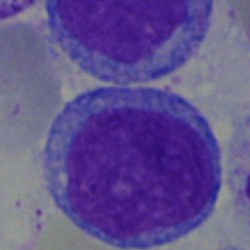
Cell — blast.